Bone marrow smear.
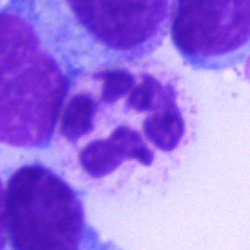 Specimen: bone marrow aspirate smear.
Cell: segmented neutrophil.
Lineage: myeloid.